Peripheral blood smear · field centered on one cell.
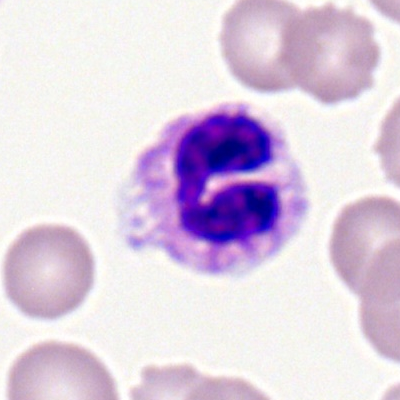

Neutrophil (segmented).